Bone marrow smear.
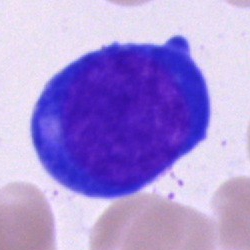
Classification — pronormoblast.